Bone marrow aspirate smear: 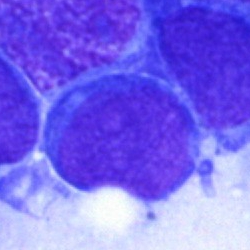 The classification is blast cell.